Bone marrow aspirate smear. Image size 250×250. Single-cell crop:
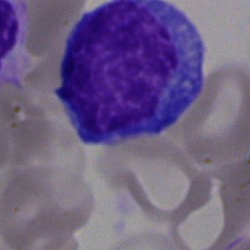Q: What is the morphological classification of this cell?
A: It is a lymphocyte.